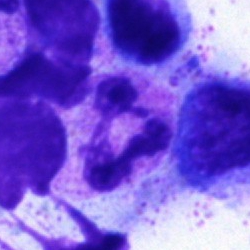Morphological class: segmented neutrophil.